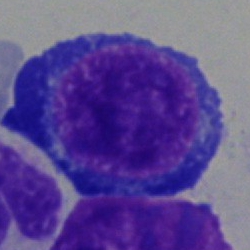
Q: What cell is this?
A: A pronormoblast.